Brightfield, 40× oil-immersion objective · bone marrow smear · cell of interest centered in the field
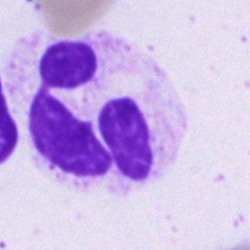 Specimen: bone marrow smear.
Classification: neutrophil (segmented).